Brightfield, 40× oil-immersion objective · bone marrow aspirate smear: 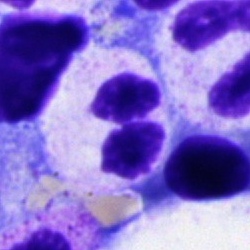Showing a neutrophil (segmented).